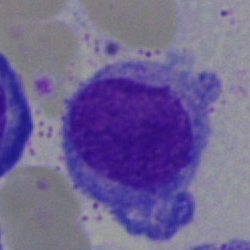 Q: What cell is this?
A: A lymphocyte.